Bone marrow aspirate smear. 40× oil immersion. Cell of interest centered in the field:
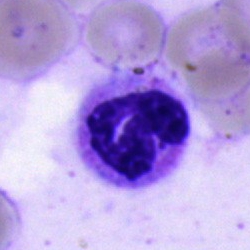
Showing a polymorphonuclear neutrophil.